Bone marrow smear:
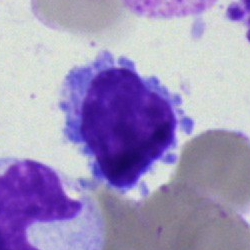Showing a lymphocyte.